Bone marrow smear
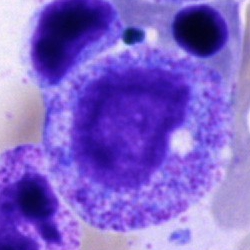

Cell — promyelocyte.